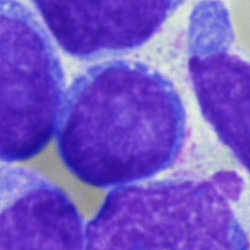Showing a blast.